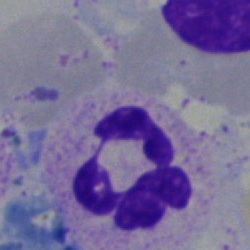

Polymorphonuclear neutrophil.